Bone marrow aspirate smear:
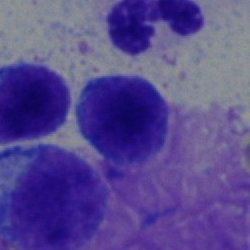

The cell is lymphocyte.